Single-cell crop; bone marrow smear
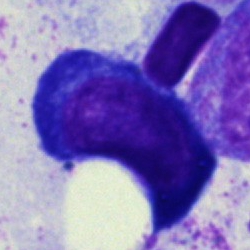

Morphology → proerythroblast.